Cropped around one cell · bone marrow aspirate smear: 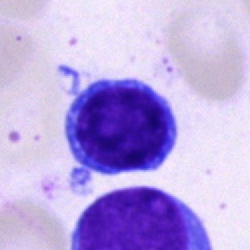

Specimen: bone marrow smear.
Cell type: lymphocyte.
Lineage: lymphoid.